Bone marrow smear: 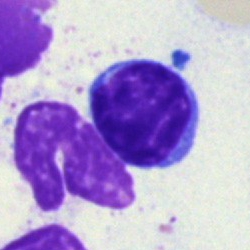

Showing a lymphocyte.